Peripheral blood film:
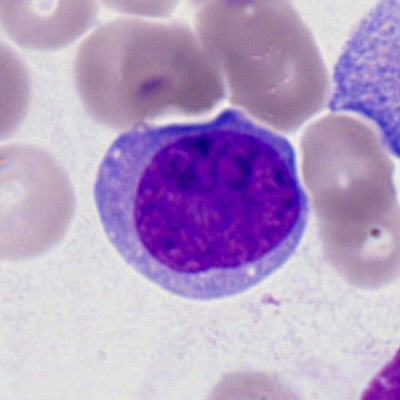 The cell shown is a myeloblast.